Bone marrow aspirate smear — 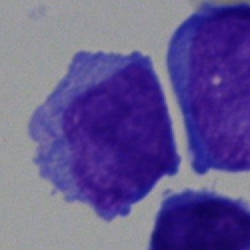 Morphology — blast.